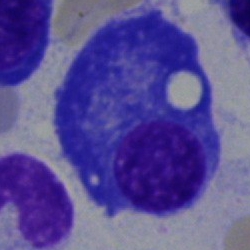 Specimen: bone marrow smear.
Morphological class: plasmacyte.